40× objective, oil immersion. Bone marrow smear. 250×250: 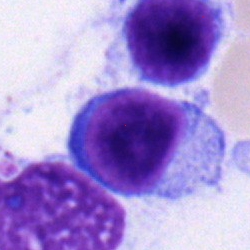
The classification is lymphocyte.